250 by 250 pixels · bone marrow smear · May-Grünwald-Giemsa/Pappenheim stain: 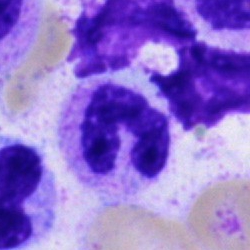Cell type: segmented neutrophil.